360 by 363 pixels. Peripheral blood film.
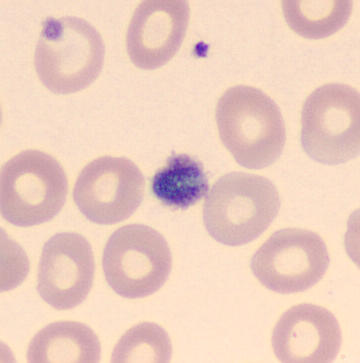{"cell_type": "thrombocyte"}